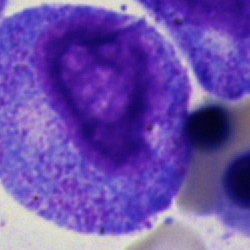

Morphology → promyelocyte.